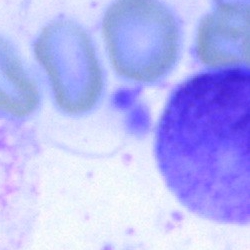
The morphological class is unidentifiable cell.